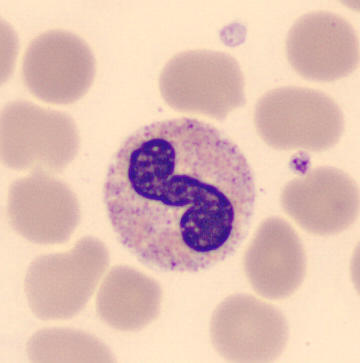Showing a stab cell.
Peripheral blood smear.